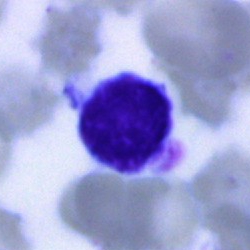

This is a lymphocyte.